May-Grünwald-Giemsa stain · bone marrow aspirate smear.
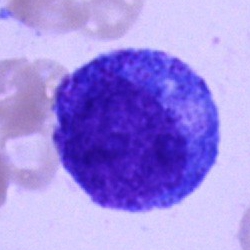Cell type = promyelocyte.